M8 digital microscope (Precipoint), 100× oil immersion · peripheral blood film:
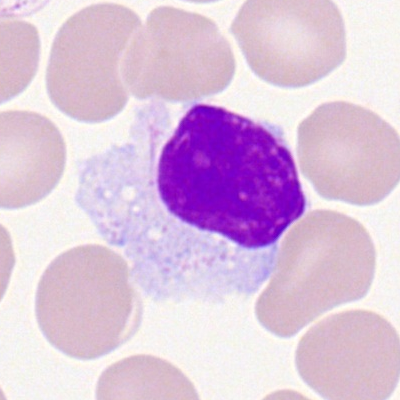

Morphology consistent with a lymphocyte.